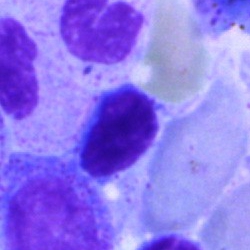 Specimen: bone marrow aspirate smear.
Classification: lymphocyte.